Field centered on one cell. Bone marrow aspirate smear: 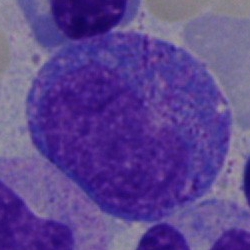

Q: What cell is this?
A: A progranulocyte.